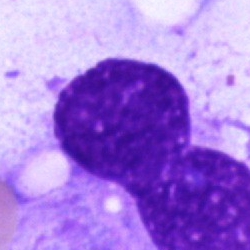
Artefact.